May-Grünwald-Giemsa stain · 250×250 · bone marrow aspirate smear.
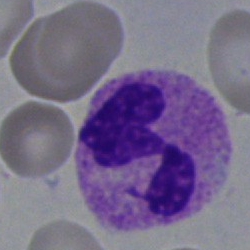
Cell: neutrophil (segmented).